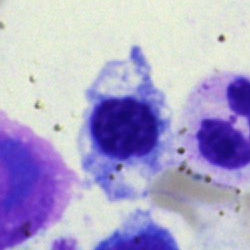 Classification: nucleated red cell.